Bone marrow smear · cropped around one cell: 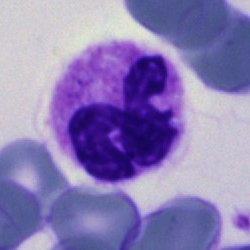
Q: What is shown here?
A: A segmented neutrophil.